Bone marrow aspirate smear
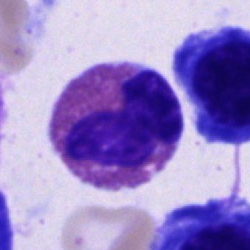
{"cell_type": "eosinophilic granulocyte"}